Bone marrow smear — 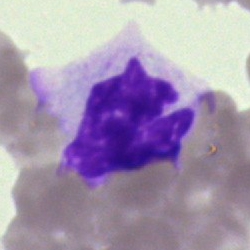
Morphological class: artifact.